Bone marrow aspirate smear. May-Grünwald-Giemsa stain.
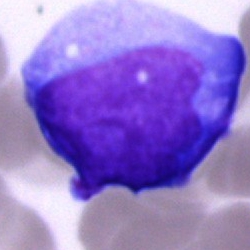 Impression → blast cell.